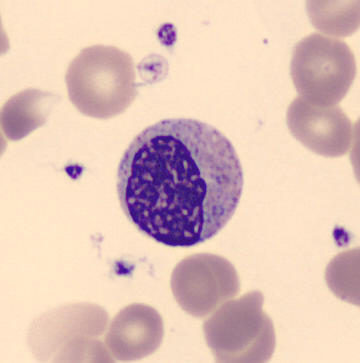 Specimen: peripheral blood film.
Cell: metamyelocyte.